Brightfield microscopy, 40× oil immersion · bone marrow smear · cell of interest centered in the field
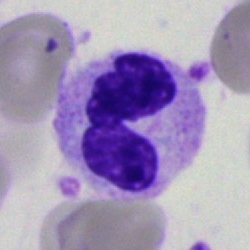 Q: Identify the cell.
A: This is a neutrophil (segmented).